Brightfield microscopy, 40× oil immersion. Bone marrow smear:
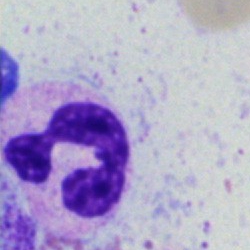
{"cell_type": "neutrophil (segmented)"}